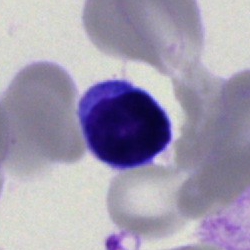Q: What type of cell is this?
A: Lymphocyte.